Image size 250×250 · bone marrow aspirate smear
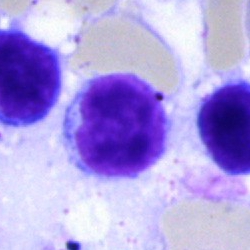 Cell — lymphocyte.